250×250 px; bone marrow aspirate smear; Pappenheim-stained: 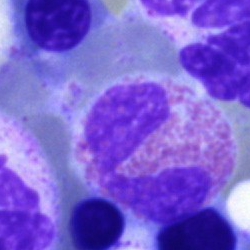Q: Which cell type is shown here?
A: It is an eosinophil.